Field centered on one cell. Bone marrow aspirate smear
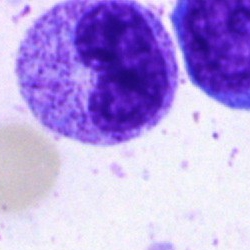
Specimen: bone marrow smear.
Classification: metamyelocyte.